Bone marrow aspirate smear: 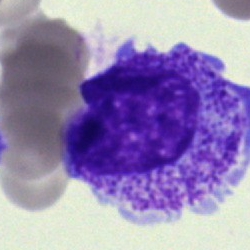
Impression → myelocyte.